Bone marrow aspirate smear; 250×250
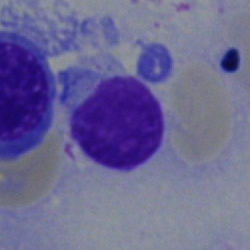Q: Which cell type is shown here?
A: Lymphocyte.